Brightfield microscopy, 40× oil immersion · bone marrow aspirate smear · single-cell crop: 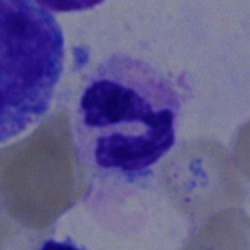Cell at the center identified as a polymorphonuclear neutrophil.